Bone marrow aspirate smear
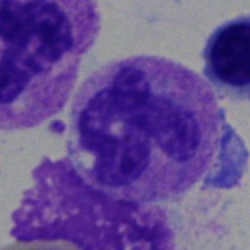 Impression — neutrophil (segmented).